Bone marrow smear.
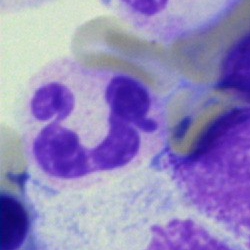Q: What cell is this?
A: This is a polymorphonuclear neutrophil.